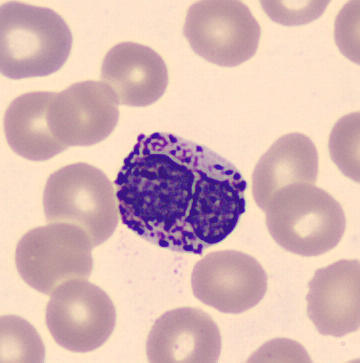

The classification is basophilic granulocyte.

Preparation: 360 by 363 pixels · imaged on a CellaVision DM96 analyser · peripheral blood film.